May-Grünwald-Giemsa/Pappenheim stain. Bone marrow aspirate smear.
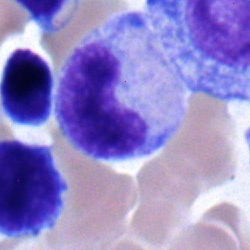

A metamyelocyte.